250×250 px. Bone marrow smear. Brightfield microscopy, 40× oil immersion.
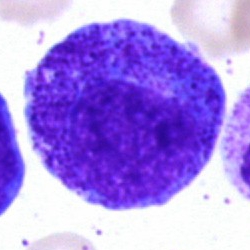 A promyelocyte.